Bone marrow aspirate smear · 40× oil immersion: 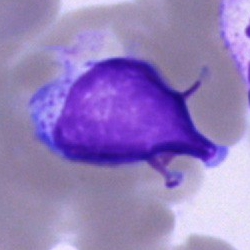
The cell shown is a lymphocyte.